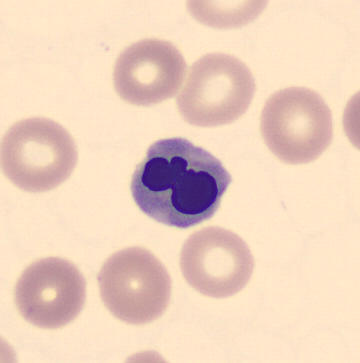 360 by 363 pixels · MGG stain · peripheral blood smear.
Q: Identify the cell.
A: It is an erythroblast.